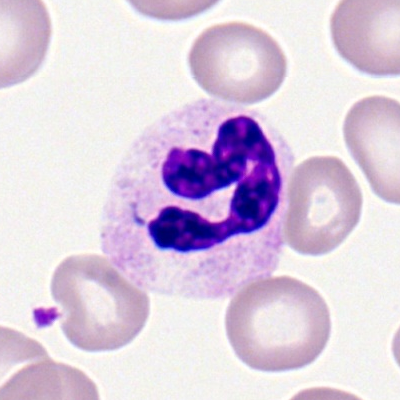

Q: What type of cell is this?
A: It is a neutrophil (segmented).